Bone marrow aspirate smear: 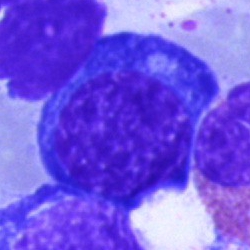

Q: What type of cell is this?
A: An erythroblast.